Peripheral blood film: 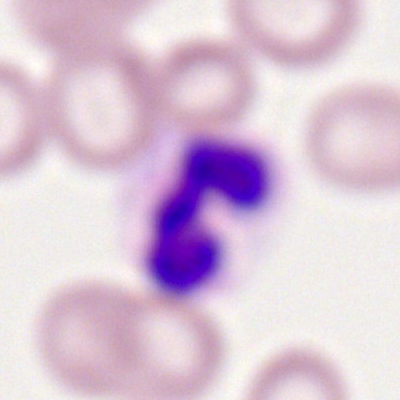 Q: What is the morphological classification of this cell?
A: This is a segmented neutrophil.